Bone marrow smear · brightfield, 40× oil-immersion objective · MGG-stained — 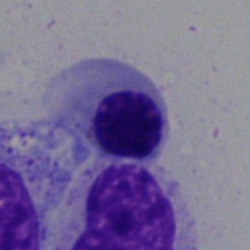

This is a nucleated red blood cell.